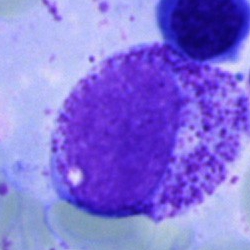 {"cell_type": "myelocyte", "lineage": "myeloid"}